Peripheral blood smear — 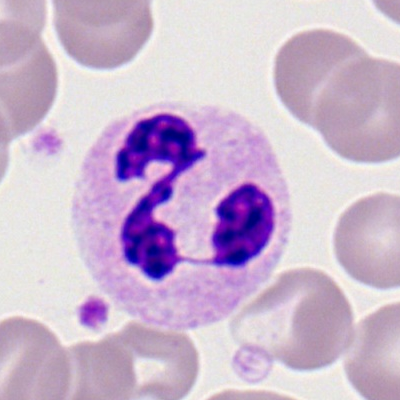

Cell type = segmented neutrophil.